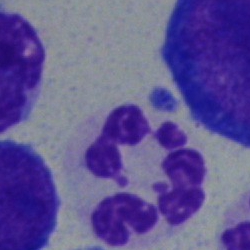
Impression → polymorphonuclear neutrophil.